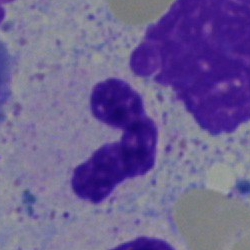 Impression → neutrophil (band).